Bone marrow smear · image size 250×250.
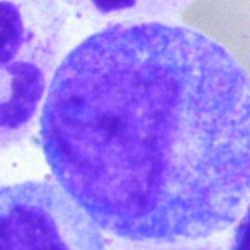

Specimen: bone marrow smear.
Cell type: promyelocyte.
Lineage: myeloid.